Bone marrow smear
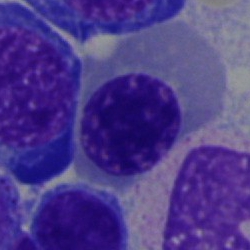Q: What type of cell is this?
A: An erythroblast.